Bone marrow aspirate smear
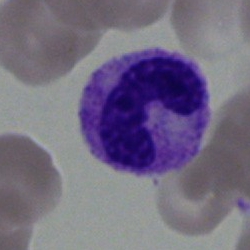 Impression → neutrophil (band).